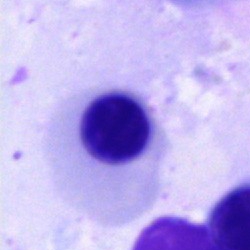Q: Identify the cell.
A: This is a normoblast.